Bone marrow aspirate smear. Brightfield, 40× oil-immersion objective. Single-cell crop: 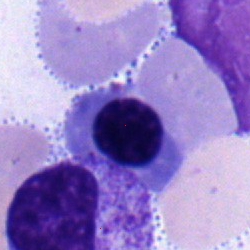 Cell at the center identified as a normoblast.